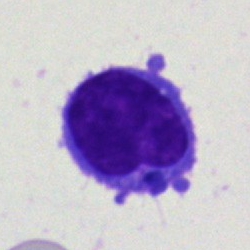 Classification = lymphocyte.